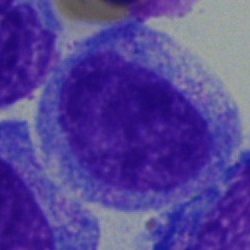
Q: Identify the cell.
A: This is a promyelocyte.